Peripheral blood smear
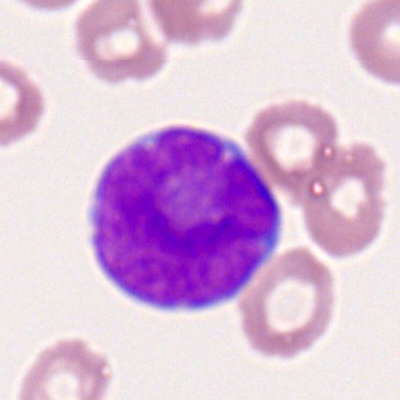

Myeloid blast.